Cell of interest centered in the field. Bone marrow aspirate smear: 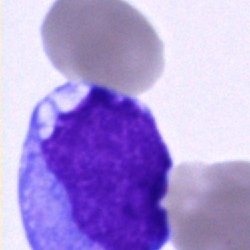 Showing a blast.